360 by 363 pixels; peripheral blood smear:
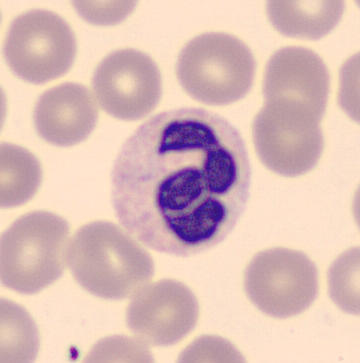

Q: What is the morphological classification of this cell?
A: This is a neutrophil (segmented).